Bone marrow smear — 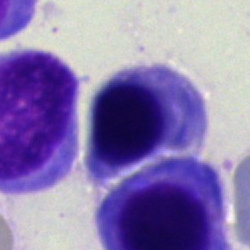

Q: What is shown here?
A: It is an erythroblast.